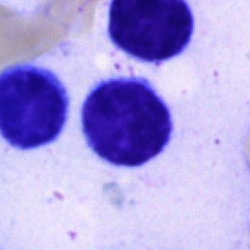Q: What type of cell is this?
A: This is a lymphocyte.